May-Grünwald-Giemsa/Pappenheim stain · bone marrow smear: 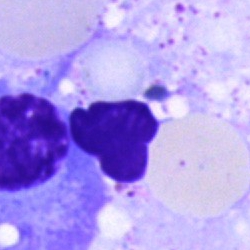

Cell = artifact.